Bone marrow aspirate smear:
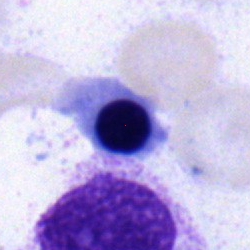 {"cell_type": "normoblast"}